Peripheral blood smear:
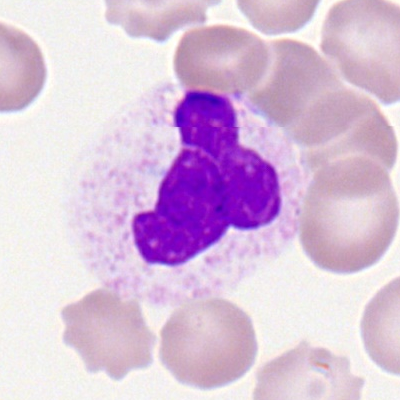 The cell shown is a segmented neutrophil.